250×250 · bone marrow smear · field centered on one cell: 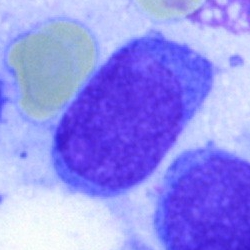

Q: What is the morphological classification of this cell?
A: A blast.